Bone marrow smear; Pappenheim-stained:
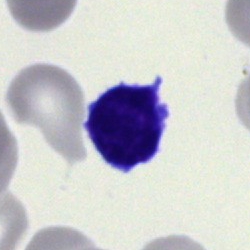 Q: What is shown here?
A: This is a lymphocyte.